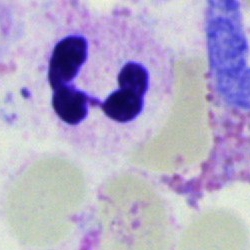

Q: Which cell type is shown here?
A: A neutrophil (segmented).